250×250 px. Cell of interest centered in the field. Bone marrow aspirate smear — 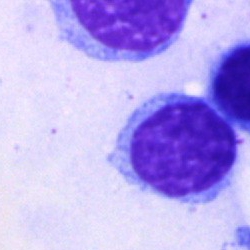The classification is lymphocyte.